Bone marrow smear — 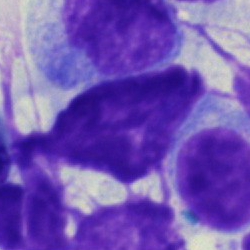 An artifact.